Bone marrow smear:
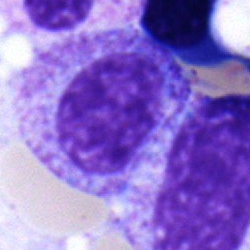
Cell type = myelocyte.